40× oil immersion. Bone marrow smear.
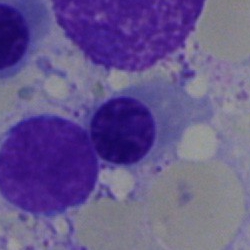Cell type = nucleated red cell.